250×250 px; bone marrow aspirate smear; 40× oil immersion:
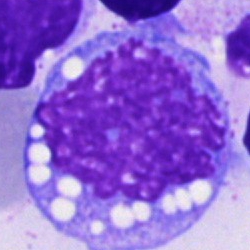 Q: Identify the cell.
A: A monocyte.